Single-cell crop. Bone marrow aspirate smear.
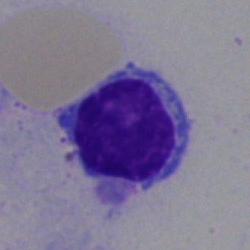 Q: Which cell type is shown here?
A: This is a lymphocyte.